Bone marrow smear
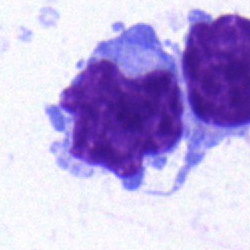A lymphocyte.